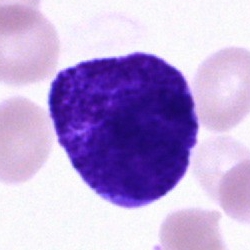 Showing a blast cell.